Bone marrow aspirate smear · Pappenheim-stained — 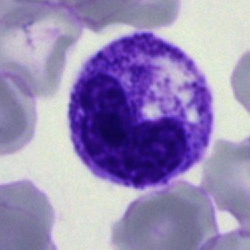 Q: Which cell type is shown here?
A: Metamyelocyte.